Bone marrow aspirate smear. 250×250. 40× objective, oil immersion — 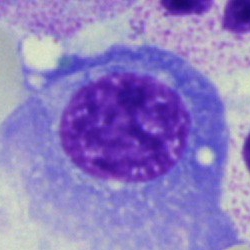

Q: Identify the cell.
A: This is a plasma cell.